Brightfield, 40× oil-immersion objective. Bone marrow smear: 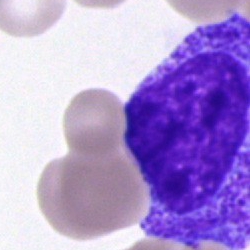
Specimen: bone marrow aspirate smear.
Morphological class: promyelocyte.